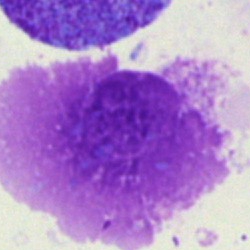

Specimen: bone marrow smear.
Cell: artifact.